Bone marrow aspirate smear.
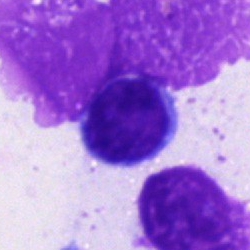

Morphology consistent with a lymphocyte.